Bone marrow aspirate smear. 40× oil immersion. May-Grünwald-Giemsa stain:
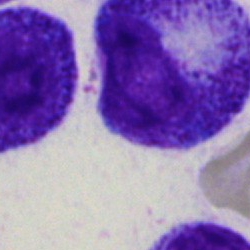 Cell at the center identified as a promyelocyte.